Bone marrow smear — 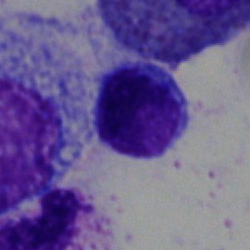 {"cell_type": "lymphocyte", "lineage": "lymphoid"}